400×400; peripheral blood film
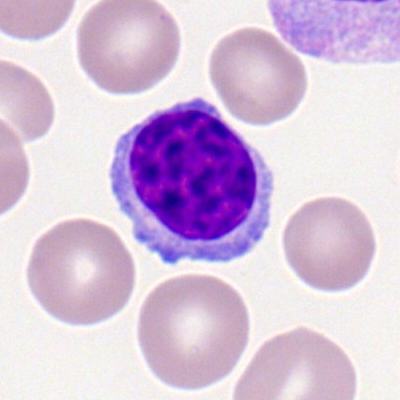Morphological class: typical lymphocyte.